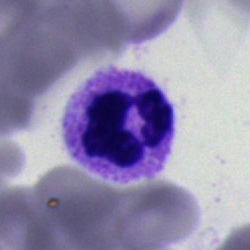Morphological class — polymorphonuclear neutrophil.